Brightfield microscopy, 40× oil immersion. Bone marrow aspirate smear — 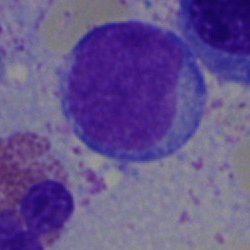 Showing a lymphocyte.